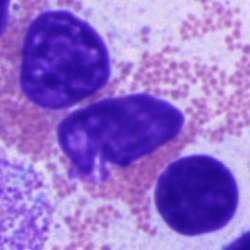 Morphology → eosinophilic granulocyte.